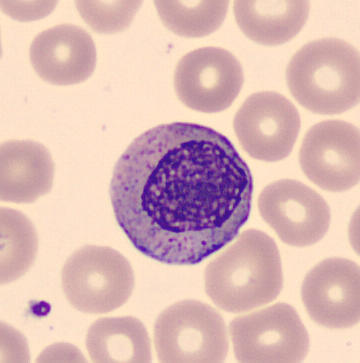

Image: Automated cell imaging (CellaVision DM96); peripheral blood film. Q: Identify the cell.
A: Myelocyte.